Bone marrow smear:
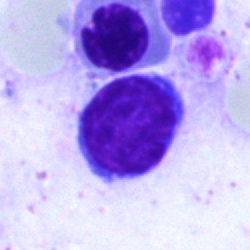Impression → lymphocyte.